Bone marrow smear · cell of interest centered in the field — 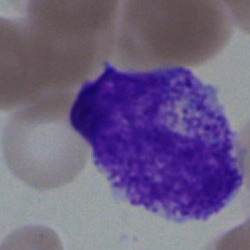
A metamyelocyte.